Bone marrow smear · 250×250 px — 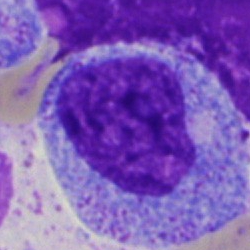
Cell at the center identified as a promyelocyte.